Bone marrow smear.
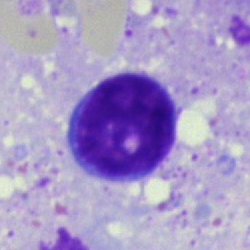

Q: What is the morphological classification of this cell?
A: It is a lymphocyte.